Bone marrow smear.
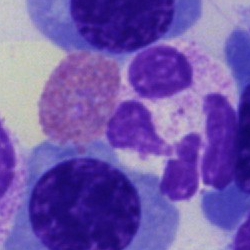Neutrophil (segmented).